Bone marrow smear:
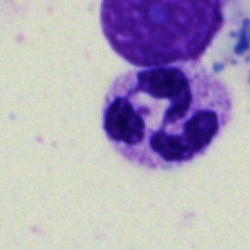The cell shown is a segmented neutrophil.